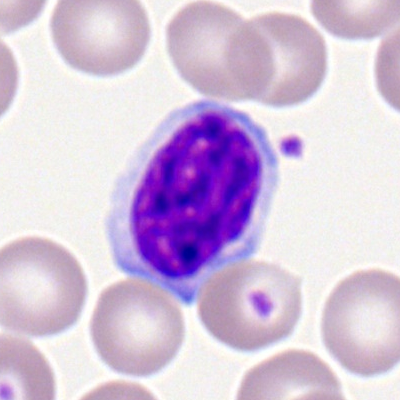 Peripheral blood film, cell at the center — lymphocyte.